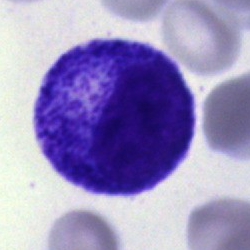

This is a progranulocyte.